Romanowsky-type stain. Peripheral blood film — 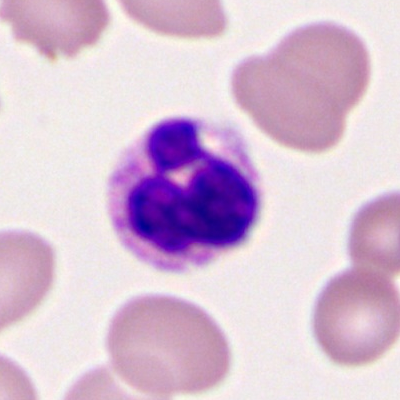Q: What cell is this?
A: This is a segmented neutrophil.